Bone marrow smear
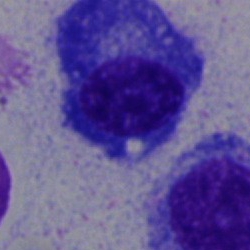
The morphological class is plasma cell.